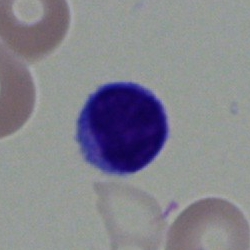

Impression → lymphocyte.